May-Grünwald-Giemsa/Pappenheim stain. 40× objective, oil immersion. Bone marrow aspirate smear:
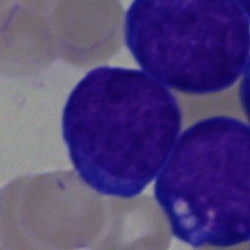

This is a blast.